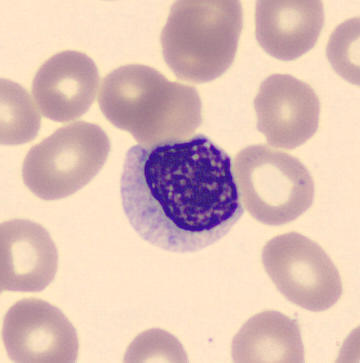Morphology consistent with a metamyelocyte.